Single-cell crop; brightfield, 40× oil-immersion objective; bone marrow smear — 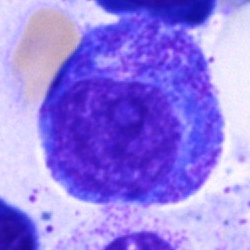
The classification is promyelocyte.